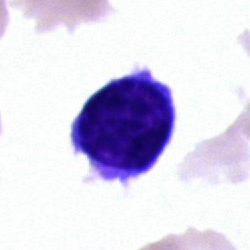 Specimen: bone marrow aspirate smear.
Classification: lymphocyte.
Lineage: lymphoid.